250 by 250 pixels · bone marrow smear:
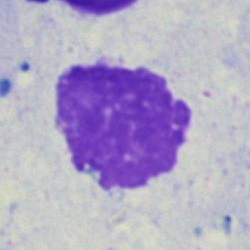
Morphological class = artifact.